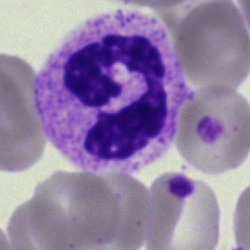
Morphological class: polymorphonuclear neutrophil.